250 by 250 pixels. Bone marrow smear. Brightfield, 40× oil-immersion objective:
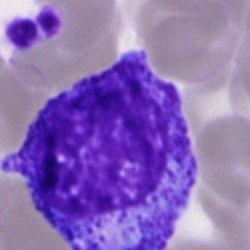
A promyelocyte.